Brightfield, 40× oil-immersion objective · bone marrow aspirate smear.
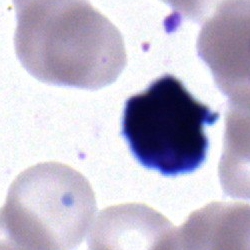 Nucleated red blood cell.